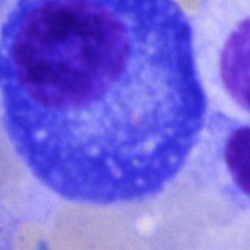Q: What type of cell is this?
A: This is a plasmacyte.